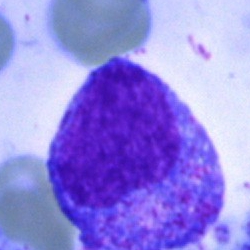

Bone marrow aspirate smear, cell at the center — promyelocyte.